M8 digital microscope (Precipoint), 100× oil immersion. Peripheral blood smear
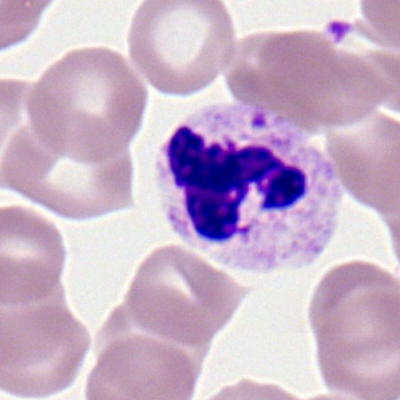The cell type is segmented neutrophil.